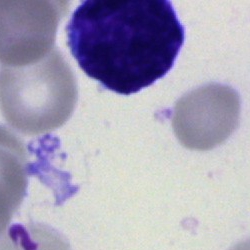
Q: What is shown here?
A: It is a blast.